Bone marrow aspirate smear.
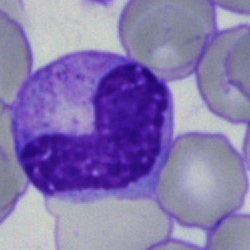
Classification: band neutrophil.